100× oil immersion. Single-cell crop. Peripheral blood smear
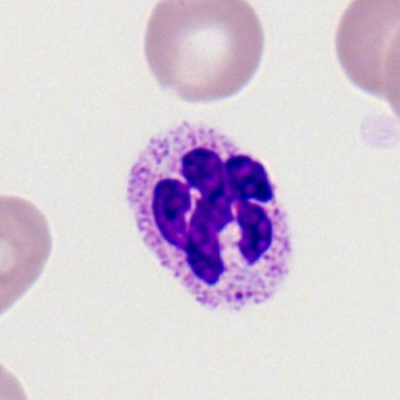 Cell at the center identified as a segmented neutrophil.